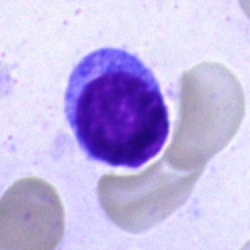Morphology — lymphocyte.